Bone marrow aspirate smear: 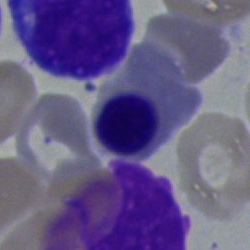 Cell at the center identified as an erythroblast.